Field centered on one cell · bone marrow smear · brightfield, 40× oil-immersion objective — 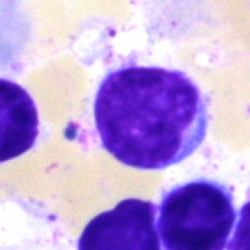
Q: What cell is this?
A: It is a lymphocyte.